Brightfield microscopy, 40× oil immersion; bone marrow aspirate smear; May-Grünwald-Giemsa stain: 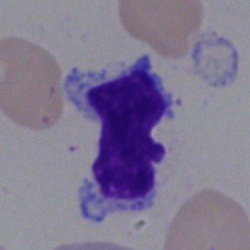 Artifact.